Cell of interest centered in the field; bone marrow aspirate smear — 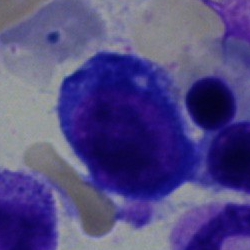

Q: What is the morphological classification of this cell?
A: Pronormoblast.